Bone marrow aspirate smear:
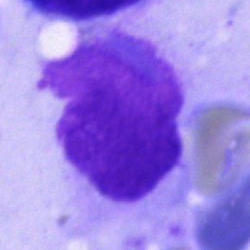 Cell at the center identified as an artefact.